Bone marrow smear · Pappenheim-stained.
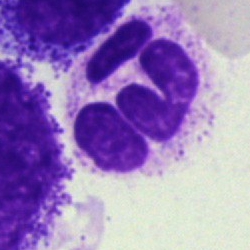

Q: What type of cell is this?
A: It is a polymorphonuclear neutrophil.